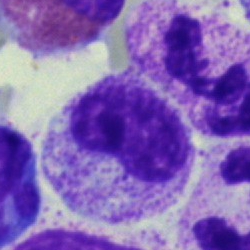Specimen: bone marrow aspirate smear.
Cell: metamyelocyte.